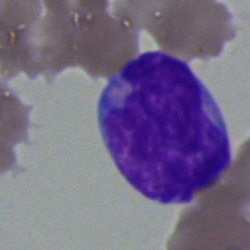

Specimen: bone marrow aspirate smear.
Morphological class: blast.